Bone marrow aspirate smear:
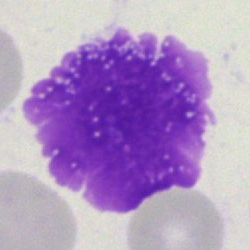
Q: What is shown here?
A: This is an artifact.